Bone marrow aspirate smear · cropped around one cell:
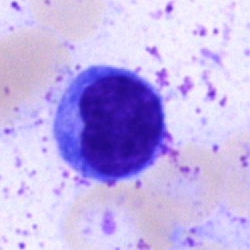 Q: Which cell type is shown here?
A: It is a lymphocyte.